Bone marrow aspirate smear. May-Grünwald-Giemsa stain
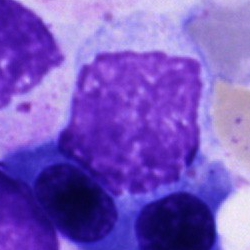Morphological class: artifact.